Pappenheim-stained · bone marrow aspirate smear.
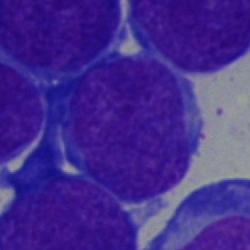The cell is blast cell.